250×250 px · bone marrow smear.
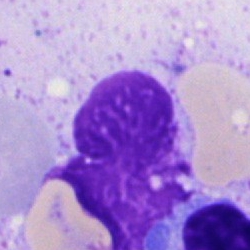 This is an artifact.